Bone marrow smear · cropped around one cell — 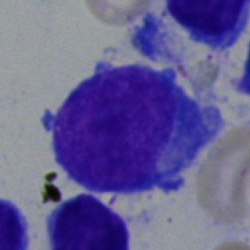 Showing a blast cell.